Bone marrow smear: 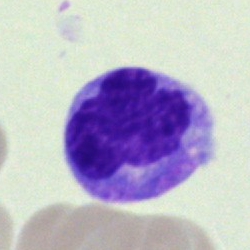

Q: What is shown here?
A: This is a monocyte.